Brightfield microscopy, 40× oil immersion · single-cell crop · bone marrow smear
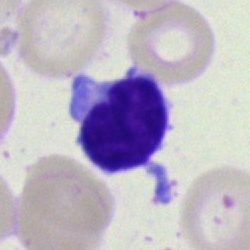The cell type is lymphocyte.